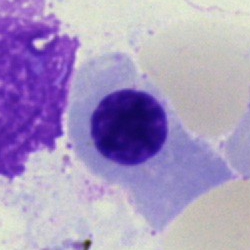
Morphological class: nucleated red cell.